Peripheral blood smear. Field centered on one cell: 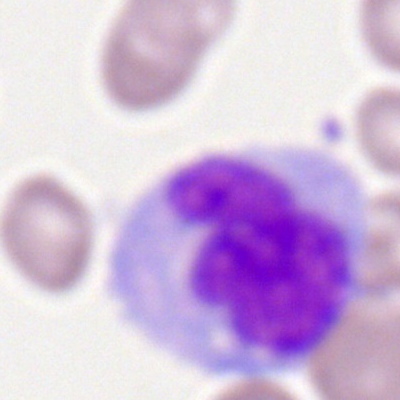

Showing a monocyte.